May-Grünwald-Giemsa/Pappenheim stain · single-cell crop · bone marrow aspirate smear:
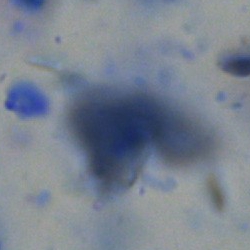Morphology — artifact.